Bone marrow smear · brightfield, 40× oil-immersion objective — 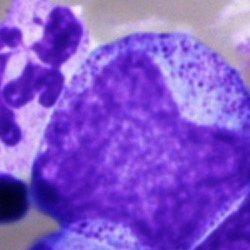 Morphology → promyelocyte.